Bone marrow aspirate smear · 250 by 250 pixels — 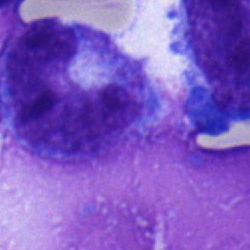
Specimen: bone marrow aspirate smear.
Cell: metamyelocyte.